Bone marrow smear
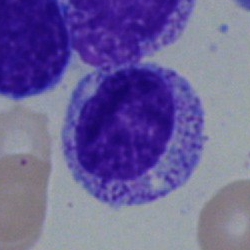
Cell = myelocyte.